Brightfield microscopy, 40× oil immersion · bone marrow aspirate smear · 250×250: 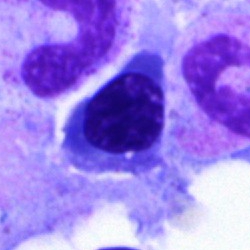

Specimen: bone marrow smear.
Morphological class: erythroblast.